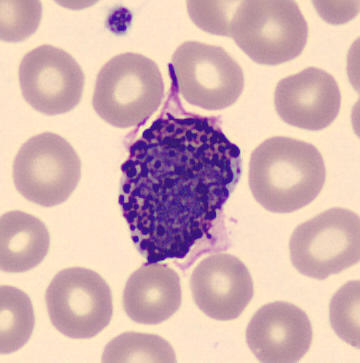

The cell shown is a basophilic granulocyte.